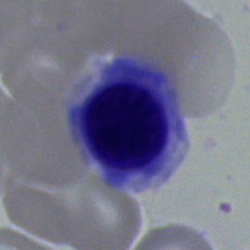 Specimen: bone marrow aspirate smear.
Cell type: nucleated red blood cell.
Lineage: erythroid.